Bone marrow smear. Brightfield, 40× oil-immersion objective. Single-cell crop.
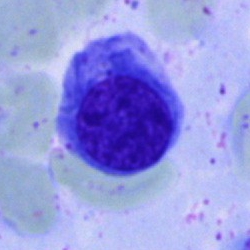
Q: What type of cell is this?
A: A nucleated red cell.